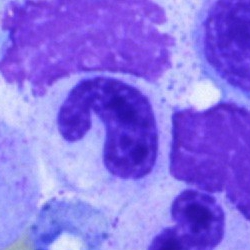
Band neutrophil.